Bone marrow smear: 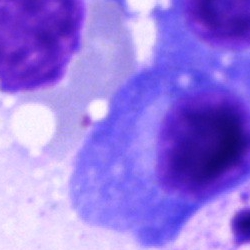Impression — plasma cell.